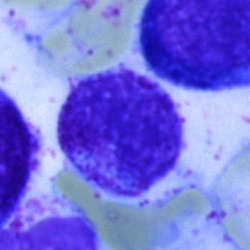Bone marrow smear showing a lymphocyte.